Peripheral blood smear
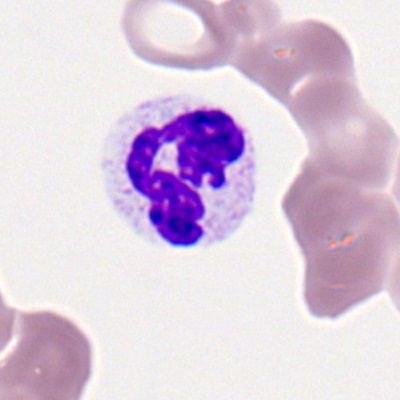 A neutrophil (segmented).